Cell of interest centered in the field. Bone marrow smear: 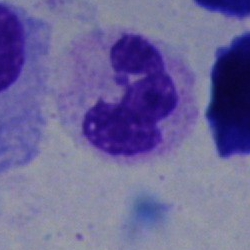
{"cell_type": "segmented neutrophil"}